Bone marrow aspirate smear: 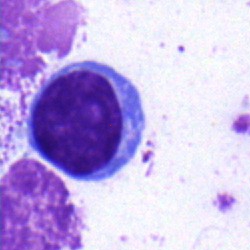
Morphology → lymphocyte.